Bone marrow aspirate smear.
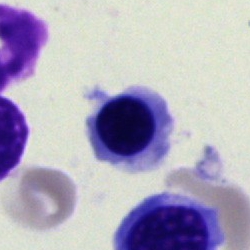
Q: Identify the cell.
A: This is a nucleated red cell.